40× objective, oil immersion. Bone marrow smear
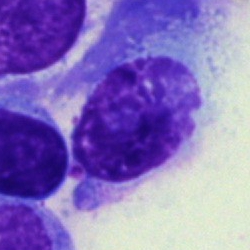This is a plasmacyte.